Bone marrow aspirate smear
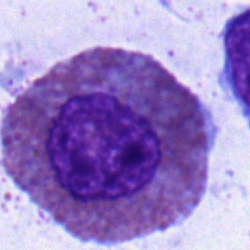
Q: Which cell type is shown here?
A: An eosinophil.